Bone marrow aspirate smear · cropped around one cell:
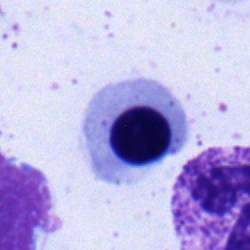 Morphology — normoblast.